40× oil immersion; bone marrow smear.
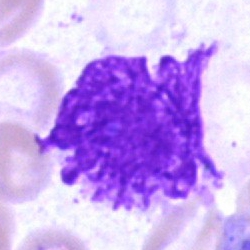 Specimen: bone marrow smear.
Classification: artefact.